250 by 250 pixels · bone marrow smear · Pappenheim-stained:
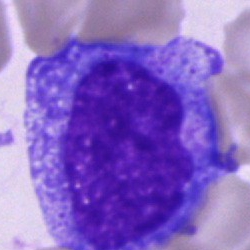
The cell shown is a progranulocyte.